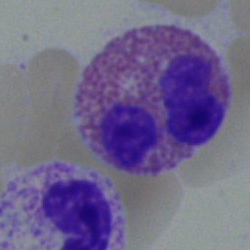Single-cell crop from a bone marrow smear: eosinophilic granulocyte.